Bone marrow aspirate smear: 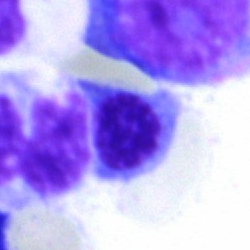

Cell type — nucleated red cell.